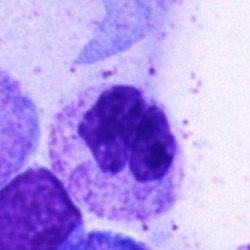
Single-cell crop from a bone marrow smear: segmented neutrophil.